Bone marrow aspirate smear; cropped around one cell — 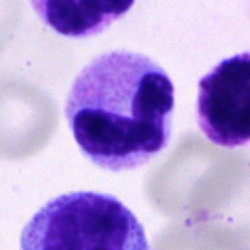 A segmented neutrophil.